Bone marrow smear:
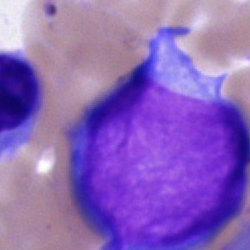
Impression — blast.